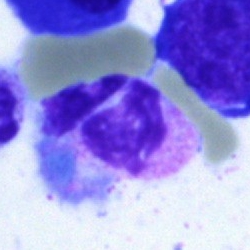The cell type is neutrophil (segmented).